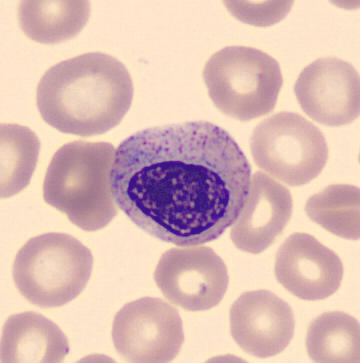{"cell_type": "metamyelocyte"}